Bone marrow smear: 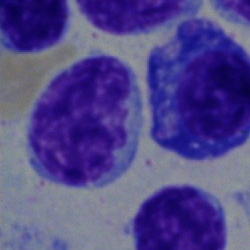
Q: What type of cell is this?
A: Lymphocyte.